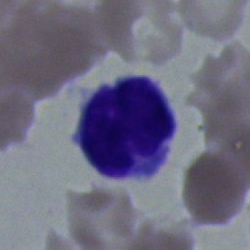 Q: What type of cell is this?
A: Lymphocyte.